40× oil immersion. 250×250. Bone marrow aspirate smear.
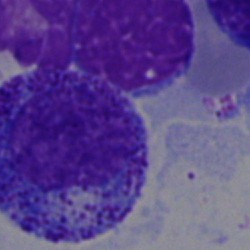

{"cell_type": "promyelocyte", "lineage": "myeloid"}